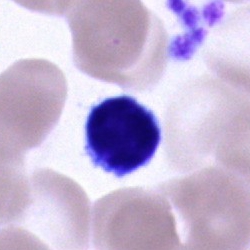

Cell at the center identified as a lymphocyte.